Brightfield microscopy, 40× oil immersion · bone marrow aspirate smear · single-cell crop:
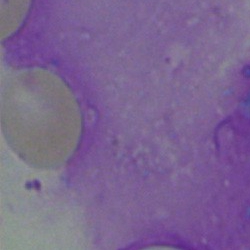 {"cell_type": "artifact"}